Bone marrow smear.
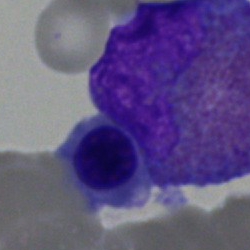

Morphology — eosinophil.